Cropped around one cell. Bone marrow aspirate smear.
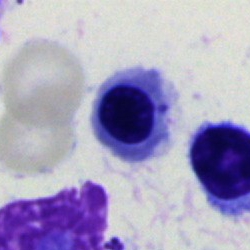 Specimen: bone marrow aspirate smear.
Classification: nucleated red blood cell.
Lineage: erythroid.